Bone marrow aspirate smear.
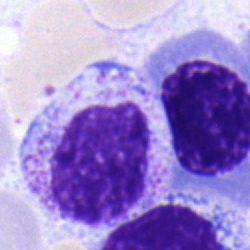The cell type is myelocyte.